Bone marrow aspirate smear: 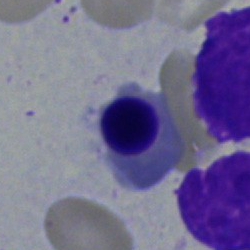Cell type: nucleated red cell.